Bone marrow aspirate smear — 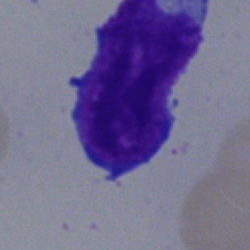
Morphology consistent with an immature lymphocyte.